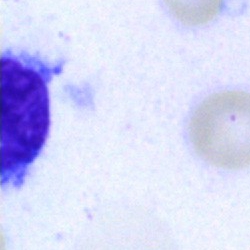

Bone marrow smear showing an artifact.